Bone marrow smear:
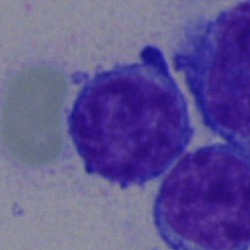
{"cell_type": "lymphocyte", "lineage": "lymphoid"}